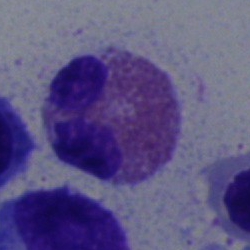

This is an eosinophil.